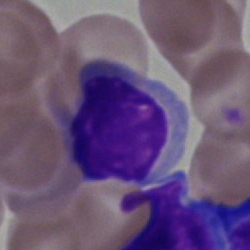
This is a lymphocyte.